40× oil immersion. Bone marrow aspirate smear. 250×250 — 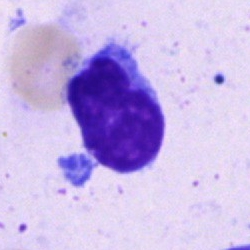 Impression → lymphocyte.